Brightfield, 40× oil-immersion objective · bone marrow smear.
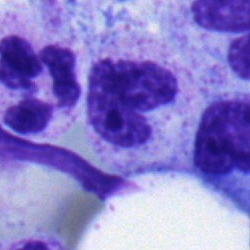 Stab cell.